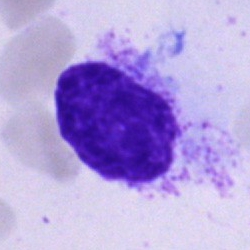

The cell shown is an artifact.